Peripheral blood film: 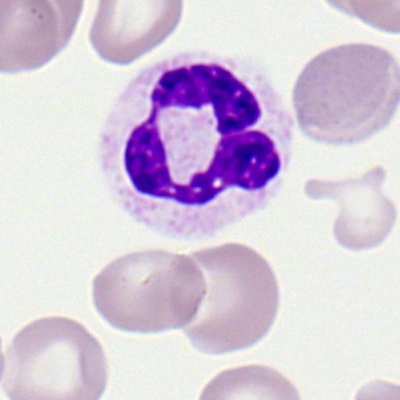 Q: What cell is this?
A: This is a polymorphonuclear neutrophil.